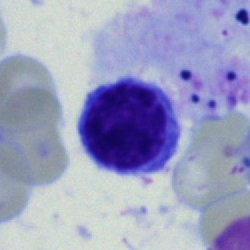Morphology consistent with a lymphocyte.